Image size 250×250 · bone marrow smear:
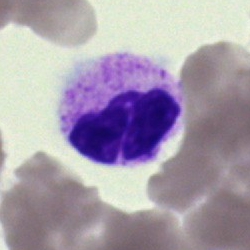 Q: Which cell type is shown here?
A: It is a polymorphonuclear neutrophil.